Bone marrow smear.
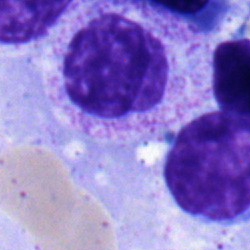 A myelocyte.